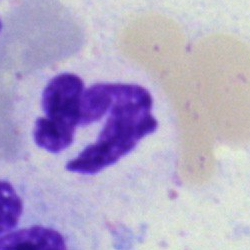
Specimen: bone marrow aspirate smear.
Morphological class: polymorphonuclear neutrophil.